Bone marrow smear.
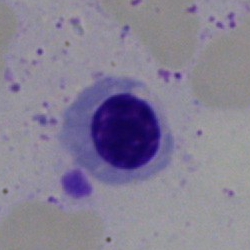 A nucleated red blood cell.